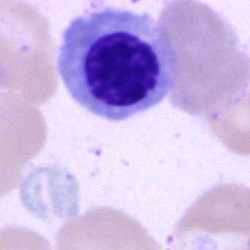
Specimen: bone marrow aspirate smear.
Cell type: erythroblast.
Lineage: erythroid.